250 by 250 pixels. Bone marrow smear. May-Grünwald-Giemsa/Pappenheim stain.
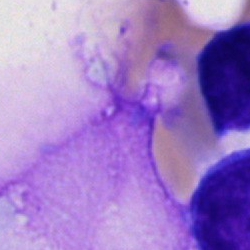
Cell type: artifact.